Pappenheim-stained · bone marrow smear: 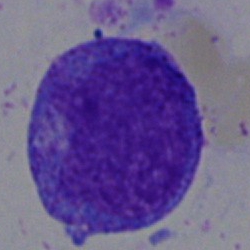

Promyelocyte.